Bone marrow smear — 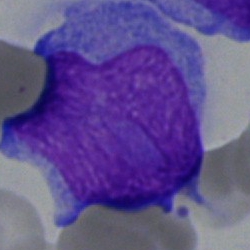{"cell_type": "blast cell"}